Bone marrow smear: 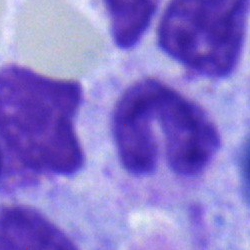
Q: What cell is this?
A: It is a band neutrophil.